Single-cell crop. Bone marrow aspirate smear
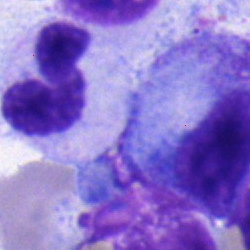

The classification is progranulocyte.